Image size 250×250 · bone marrow aspirate smear: 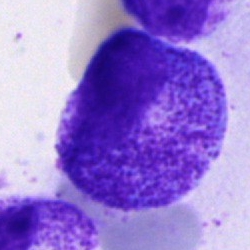 Specimen: bone marrow aspirate smear.
Cell: promyelocyte.
Lineage: myeloid.